Bone marrow aspirate smear.
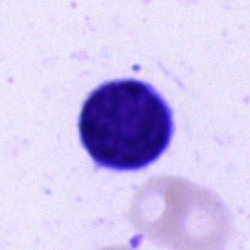
Cell type: lymphocyte.